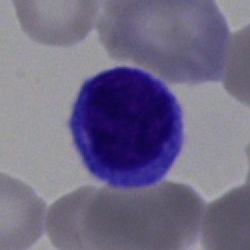This is a lymphocyte.